Bone marrow smear · 250×250:
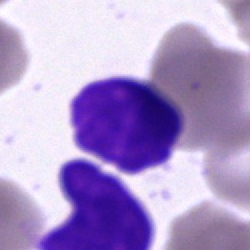Artefact.